Pappenheim-stained. Bone marrow smear.
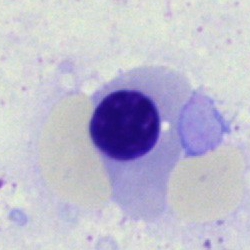 Impression → erythroblast.